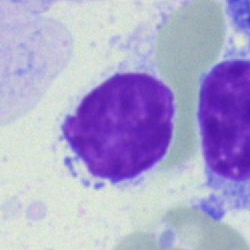A lymphocyte on a bone marrow smear.